Bone marrow aspirate smear: 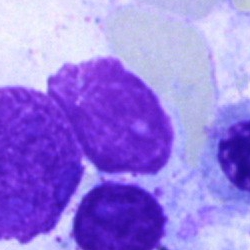Q: What is shown here?
A: An artifact.